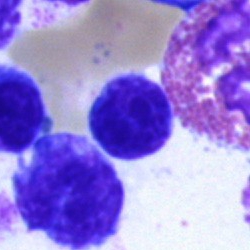Q: What is the morphological classification of this cell?
A: This is a lymphocyte.